Bone marrow aspirate smear.
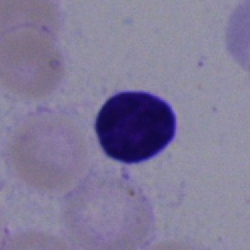Morphology consistent with a lymphocyte.